Bone marrow aspirate smear — 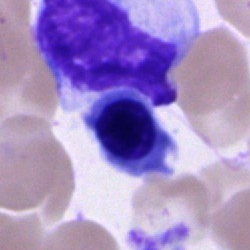
Morphology consistent with a nucleated red blood cell.